May-Grünwald-Giemsa stain · 40× objective, oil immersion · bone marrow smear — 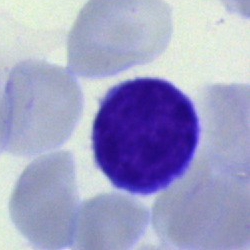
Cell type = lymphocyte.